Bone marrow smear; image size 250×250; cell of interest centered in the field: 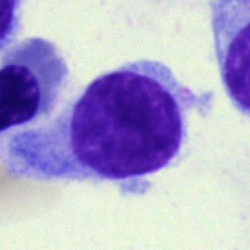Classification: hairy cell.